Cell of interest centered in the field · bone marrow smear — 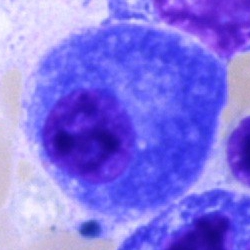 Q: Identify the cell.
A: This is a plasmacyte.